Bone marrow smear — 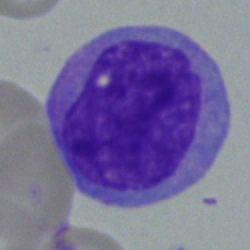

{"cell_type": "monocyte"}